Bone marrow aspirate smear: 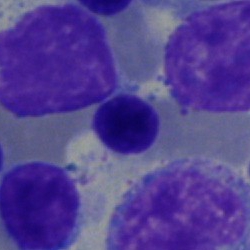

Nucleated red blood cell.